Bone marrow smear · cropped around one cell:
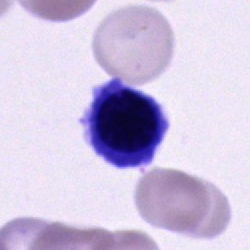

This is an unidentifiable cell.